Bone marrow smear; MGG-stained; field centered on one cell — 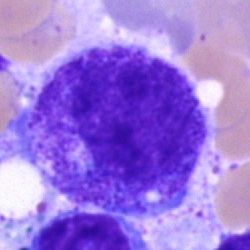 Q: Identify the cell.
A: This is a progranulocyte.